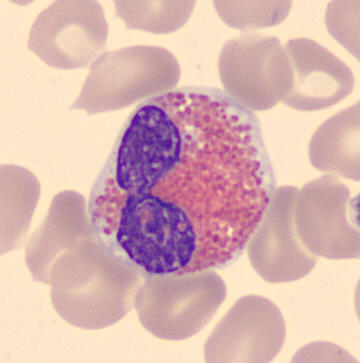Q: What is shown here?
A: An eosinophilic granulocyte.